Bone marrow smear:
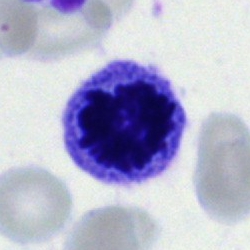

Q: Which cell type is shown here?
A: Unidentifiable cell.